Bone marrow smear — 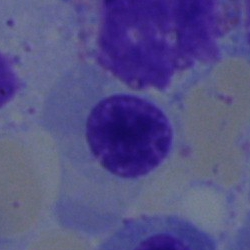Normoblast.